Bone marrow smear.
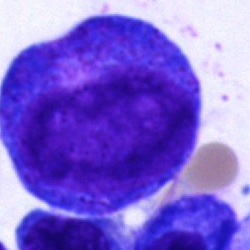
A promyelocyte.